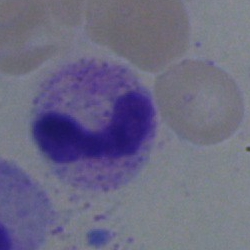
Polymorphonuclear neutrophil.